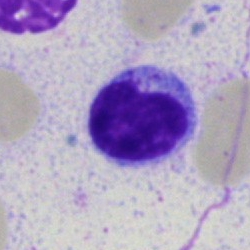Showing a lymphocyte.